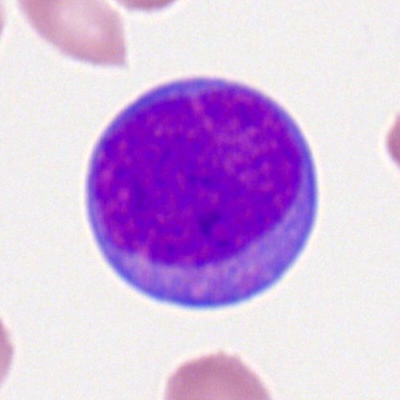
Morphology — myeloid blast.